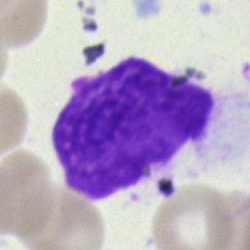

Cell — artefact.